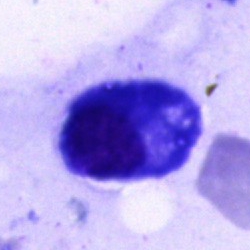 Showing a plasma cell.